May-Grünwald-Giemsa/Pappenheim stain. 250 by 250 pixels. Bone marrow smear — 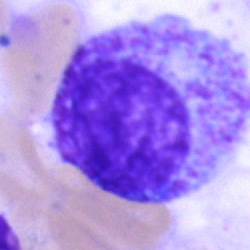

Promyelocyte.